40× objective, oil immersion; bone marrow aspirate smear
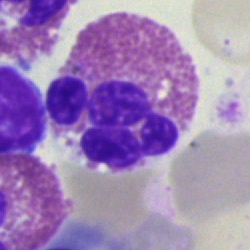Q: Identify the cell.
A: This is an eosinophilic granulocyte.